Bone marrow aspirate smear.
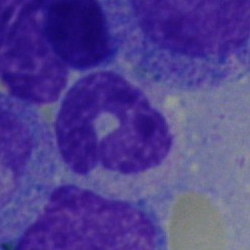

A band-form neutrophil.